Bone marrow smear — 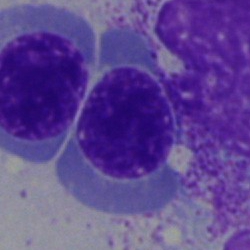
Showing a normoblast.